Peripheral blood film · 400×400:
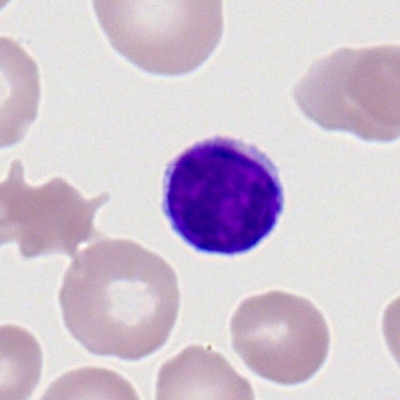 Q: Which cell type is shown here?
A: It is a typical lymphocyte.